Bone marrow smear; Pappenheim-stained — 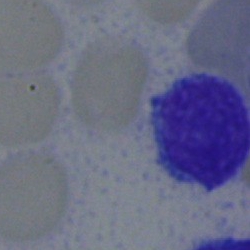 Lymphocyte.